Cropped around one cell. 400 by 400 pixels. Peripheral blood film:
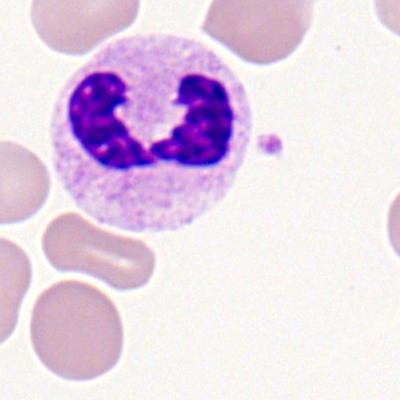Specimen: peripheral blood film.
Classification: neutrophil (segmented).
Lineage: myeloid.